Pappenheim-stained · bone marrow aspirate smear · single-cell crop:
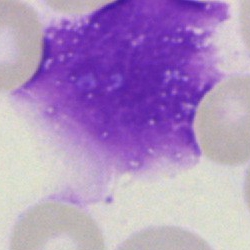
Q: What is shown here?
A: An artefact.